Pappenheim-stained. Bone marrow aspirate smear
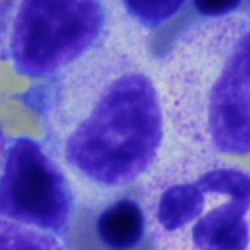 Morphology → myelocyte.